Field centered on one cell. Romanowsky-type stain. Peripheral blood smear — 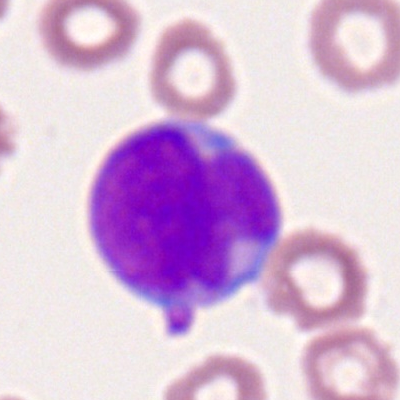Specimen: peripheral blood smear.
Cell type: myeloblast.